Bone marrow smear — 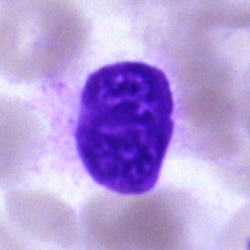{"cell_type": "artefact"}